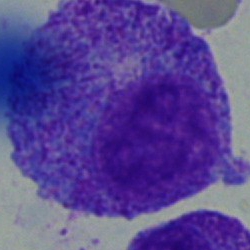

Cell at the center identified as a promyelocyte.